Bone marrow smear · cell of interest centered in the field · May-Grünwald-Giemsa stain.
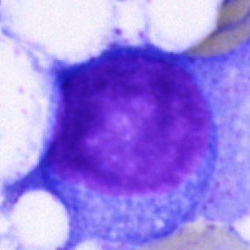Q: Identify the cell.
A: A blast cell.